Bone marrow aspirate smear:
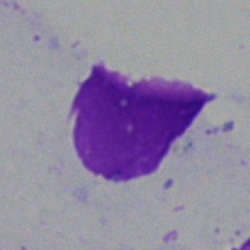

{"cell_type": "artefact"}